Bone marrow smear. Field centered on one cell — 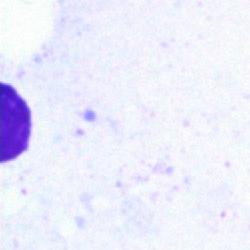Morphology — artefact.